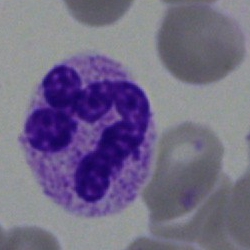
Morphology — polymorphonuclear neutrophil.